Brightfield microscopy, 40× oil immersion; bone marrow smear — 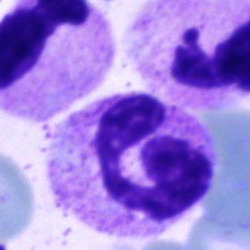Q: Identify the cell.
A: This is a polymorphonuclear neutrophil.